Bone marrow smear: 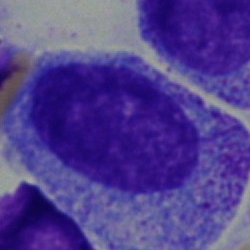 Promyelocyte.